May-Grünwald-Giemsa/Pappenheim stain · bone marrow smear · 40× objective, oil immersion: 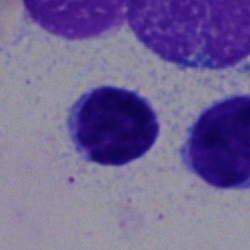
Showing a lymphocyte.